Bone marrow aspirate smear · Pappenheim-stained — 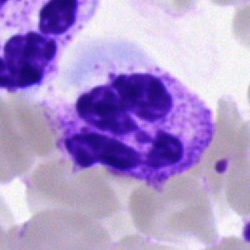This is a polymorphonuclear neutrophil.